Bone marrow aspirate smear — 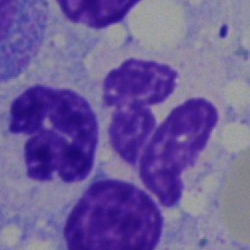
Morphology consistent with an artifact.